Bone marrow aspirate smear · field centered on one cell
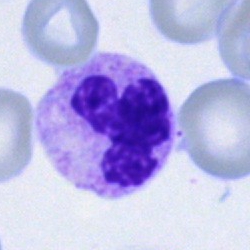 This is a neutrophil (segmented).